40× oil immersion; bone marrow aspirate smear: 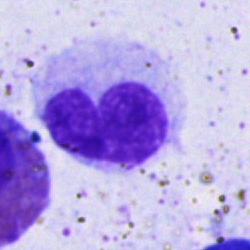 This is a stab cell.